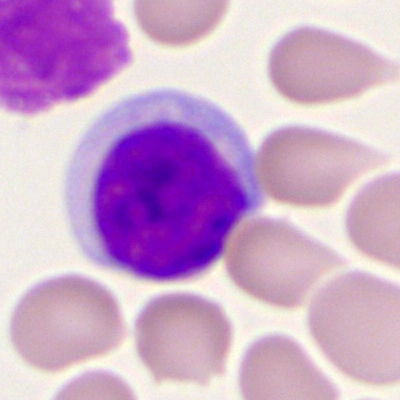 Impression → myeloid blast.